Bone marrow smear; field centered on one cell: 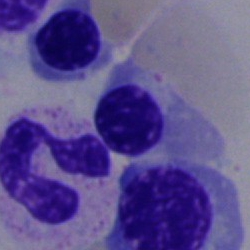
Showing an erythroblast.